Bone marrow smear — 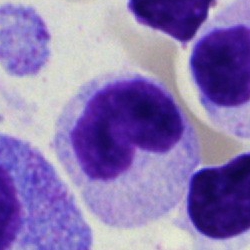Morphology — neutrophil (band).